Brightfield microscopy, 40× oil immersion · bone marrow aspirate smear: 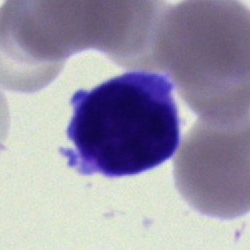
Cell at the center identified as a lymphocyte.